Bone marrow smear:
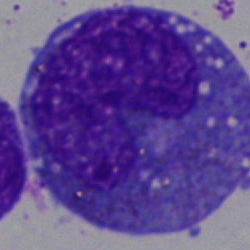

Q: Which cell type is shown here?
A: Monocyte.